Single-cell crop; bone marrow smear — 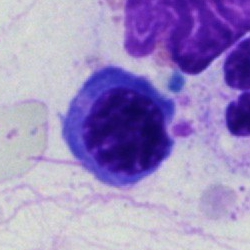 This is a normoblast.